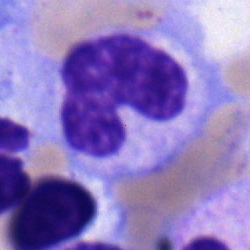A neutrophil (band).